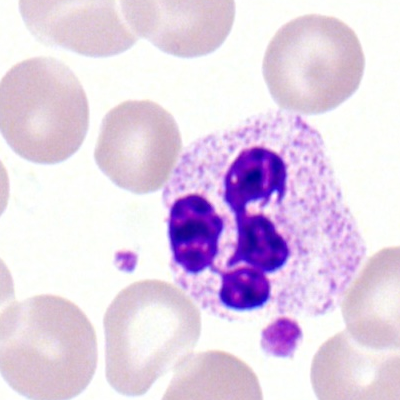A neutrophil (segmented).